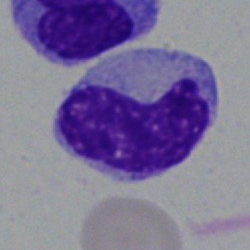
Cell type = band-form neutrophil.